Bone marrow smear: 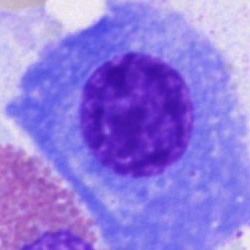
Plasma cell.